360 by 360 pixels; cropped around one cell; peripheral blood film:
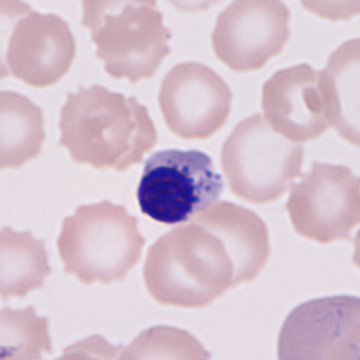
Showing a nucleated red blood cell.